Bone marrow aspirate smear.
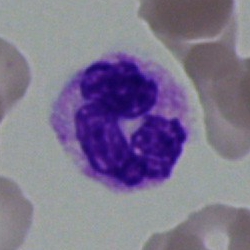A neutrophil (segmented).